Bone marrow smear:
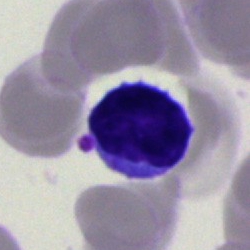Lymphocyte.